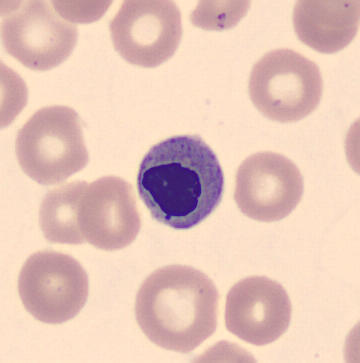The classification is normoblast. Image: Peripheral blood film.